Bone marrow smear
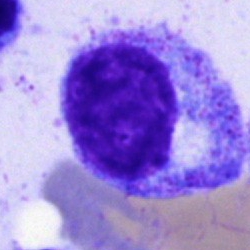 Cell at the center identified as a progranulocyte.